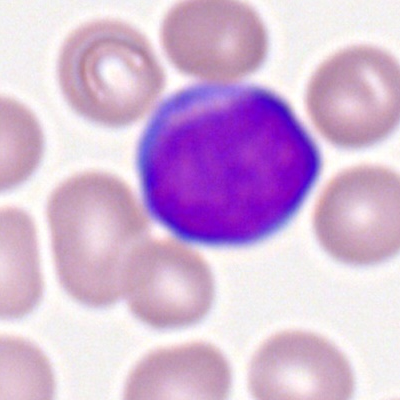

The cell shown is a myeloblast.